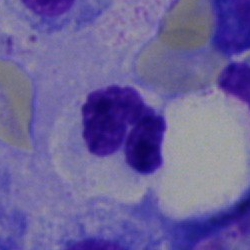
Q: What is shown here?
A: A neutrophil (segmented).